Bone marrow smear
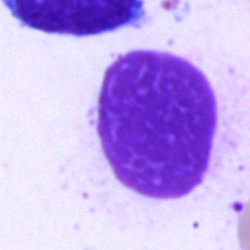

Impression → artifact.